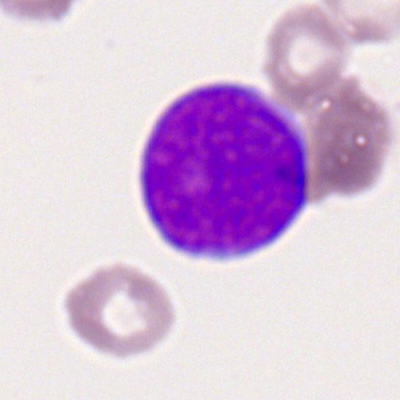This is a myeloblast.